Bone marrow smear: 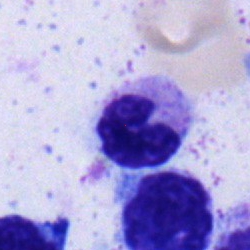
Cell at the center identified as a neutrophil (band).